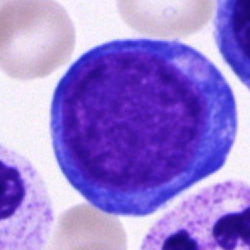 Bone marrow aspirate smear, cell at the center — pronormoblast.